MGG-stained; bone marrow aspirate smear:
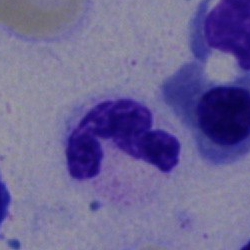This is a neutrophil (segmented).